Bone marrow aspirate smear
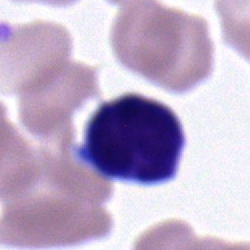

The cell shown is a lymphocyte.